250×250. Bone marrow aspirate smear: 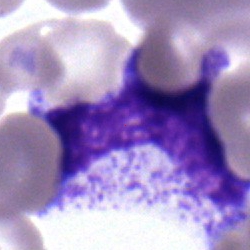
Morphological class: myelocyte.